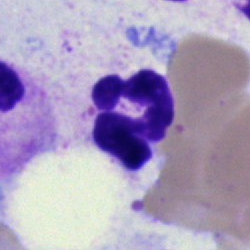

Segmented neutrophil.